Bone marrow aspirate smear:
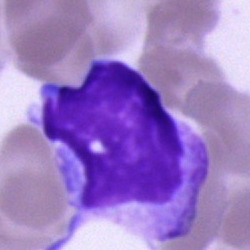The cell shown is an artefact.